Bone marrow aspirate smear
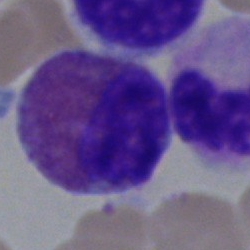

Specimen: bone marrow smear.
Cell type: eosinophil.